Field centered on one cell · bone marrow smear · May-Grünwald-Giemsa/Pappenheim stain — 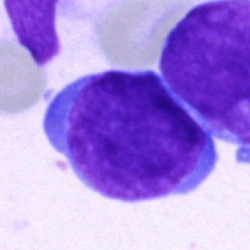 Morphological class = blast cell.